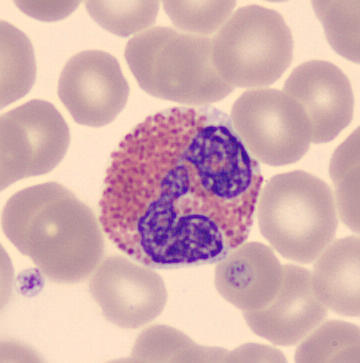The classification is eosinophil.